Bone marrow smear · May-Grünwald-Giemsa stain · 250 by 250 pixels:
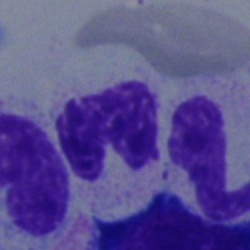Impression — neutrophil (segmented).